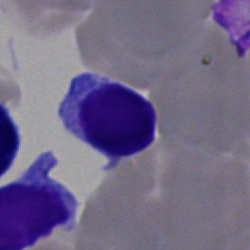 The cell is lymphocyte.